Bone marrow aspirate smear; May-Grünwald-Giemsa/Pappenheim stain: 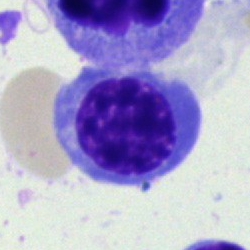
The cell shown is a normoblast.